May-Grünwald-Giemsa/Pappenheim stain; bone marrow aspirate smear.
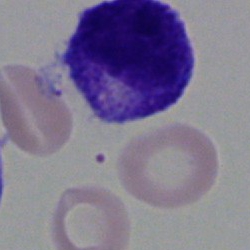

The cell shown is a myelocyte.